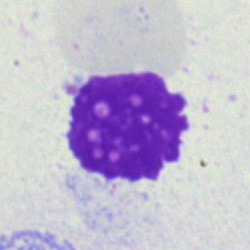
Morphology → artefact.